Bone marrow smear:
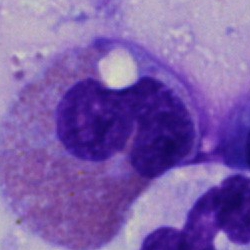
Q: What cell is this?
A: It is an eosinophilic granulocyte.